Brightfield microscopy, 40× oil immersion · bone marrow smear
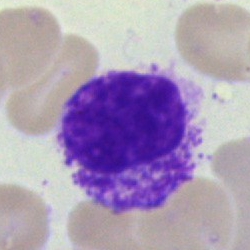 Artifact.